Bone marrow aspirate smear · 250×250 · May-Grünwald-Giemsa stain — 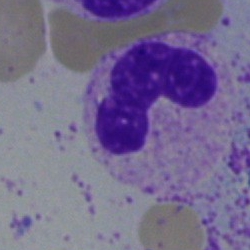
Cell: segmented neutrophil.